Bone marrow smear:
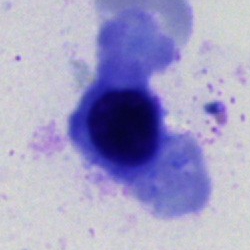 Impression → erythroblast.